Brightfield, 40× oil-immersion objective. Bone marrow smear. May-Grünwald-Giemsa/Pappenheim stain.
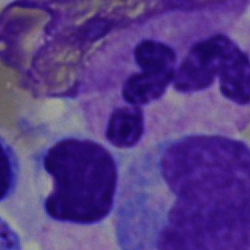
Showing a polymorphonuclear neutrophil.